Image size 250×250; bone marrow aspirate smear: 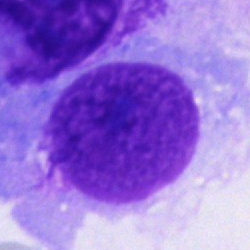

Specimen: bone marrow smear.
Cell type: other cell type.